Bone marrow smear
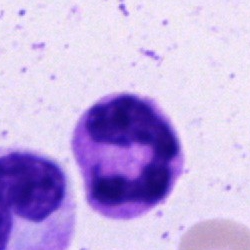Showing a neutrophil (segmented).